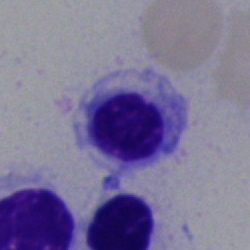

Morphological class: nucleated red blood cell.